Bone marrow smear.
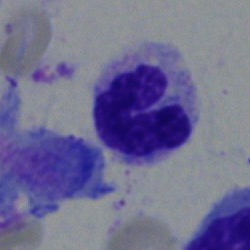

The cell shown is a neutrophil (band).